Bone marrow aspirate smear · single-cell crop · 250×250 px: 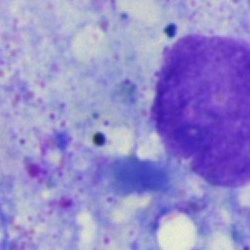 Artefact.